May-Grünwald-Giemsa stain; bone marrow aspirate smear
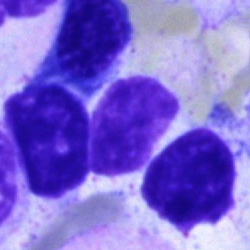

Q: What is shown here?
A: It is an artifact.